250×250 px · bone marrow aspirate smear: 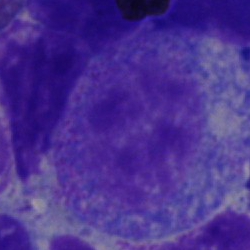
Impression — promyelocyte.